Brightfield, 40× oil-immersion objective · bone marrow smear.
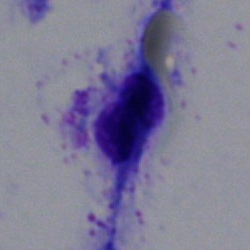

Classification: artifact.